Bone marrow aspirate smear. 250 by 250 pixels:
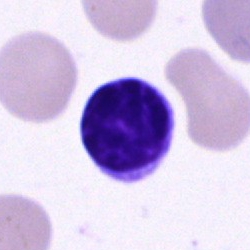Specimen: bone marrow aspirate smear.
Cell type: lymphocyte.